Bone marrow aspirate smear. Cell of interest centered in the field. Image size 250×250
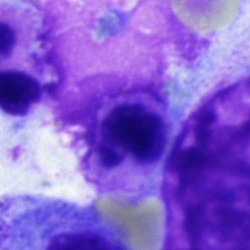 Impression — band neutrophil.